Bone marrow smear:
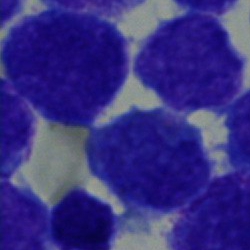

Q: What is shown here?
A: This is a blast.